250×250; bone marrow smear: 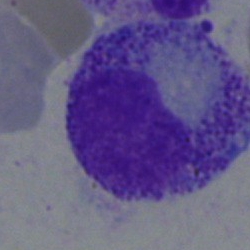 Morphological class — myelocyte.